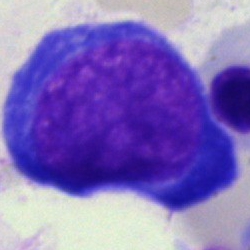
Classification — pronormoblast.